Bone marrow smear — 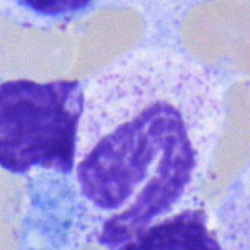

The cell shown is a segmented neutrophil.